Bone marrow aspirate smear
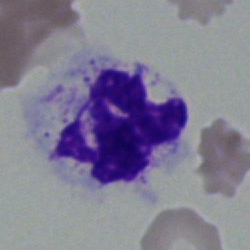 Q: What is shown here?
A: It is a neutrophil (segmented).